Brightfield microscopy, 40× oil immersion · bone marrow smear:
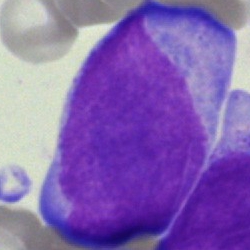

Morphology consistent with a blast.